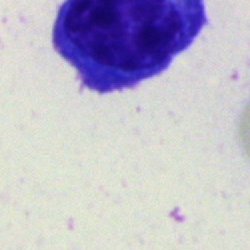 Specimen: bone marrow aspirate smear.
Morphological class: artefact.